Bone marrow aspirate smear:
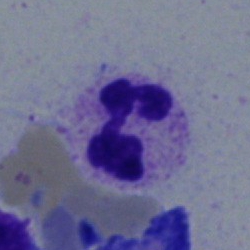A neutrophil (segmented).